Bone marrow aspirate smear. 250×250. Cell of interest centered in the field — 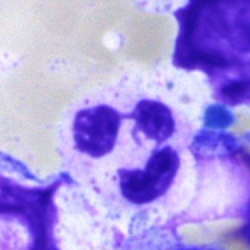Morphological class = neutrophil (segmented).